Bone marrow smear.
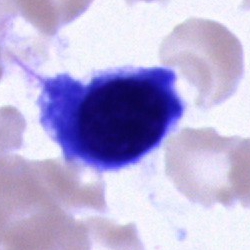
Cell type = unidentifiable cell.